Bone marrow aspirate smear: 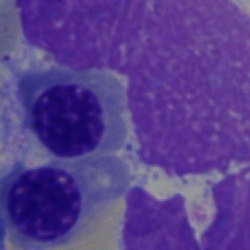
{"cell_type": "erythroblast", "lineage": "erythroid"}